Bone marrow aspirate smear — 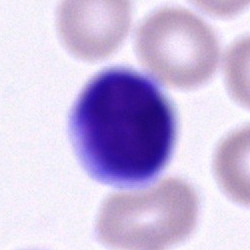 Q: What is shown here?
A: Lymphocyte.